Bone marrow smear — 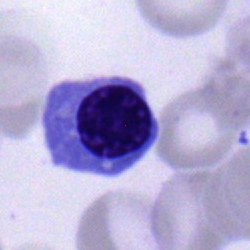

A nucleated red cell.